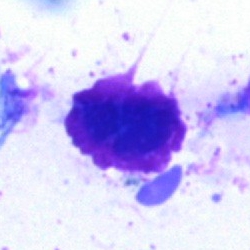 The cell shown is an artefact.